Bone marrow smear:
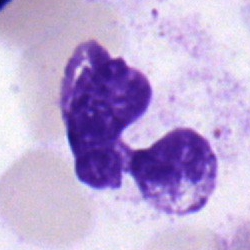
Neutrophil (segmented).